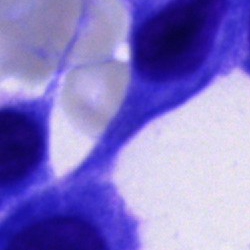Morphological class — cell not matching the other categories.